Cell of interest centered in the field; bone marrow aspirate smear: 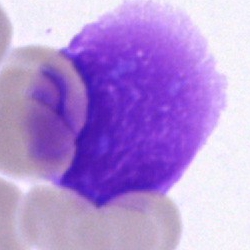

{"cell_type": "artifact"}